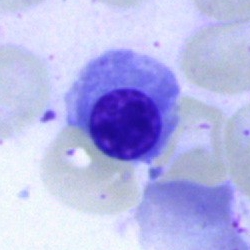 Specimen: bone marrow smear.
Cell type: nucleated red cell.
Lineage: erythroid.